Bone marrow smear.
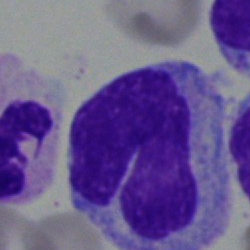Showing a monocyte.